Bone marrow aspirate smear
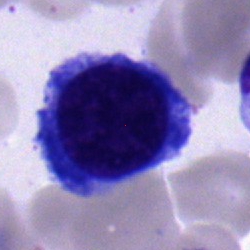Q: Identify the cell.
A: Nucleated red blood cell.